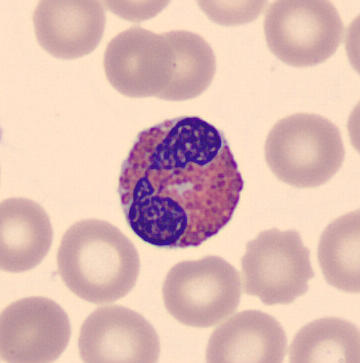
The morphological class is eosinophilic granulocyte.